Peripheral blood film.
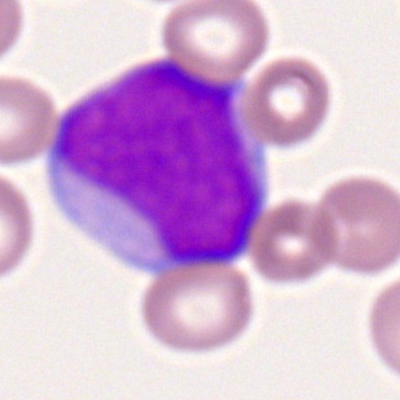
Cell at the center identified as a myeloblast.